Bone marrow smear: 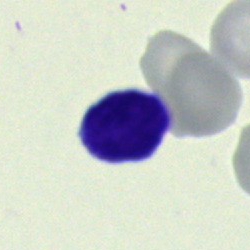

Cell at the center identified as a lymphocyte.